Bone marrow aspirate smear — 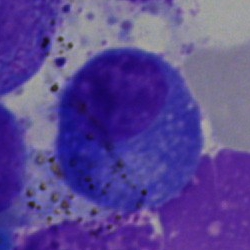 Specimen: bone marrow smear.
Morphological class: promyelocyte.